Bone marrow aspirate smear
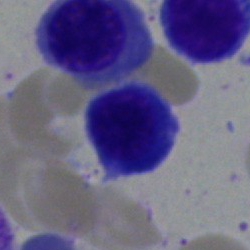Impression — lymphocyte.